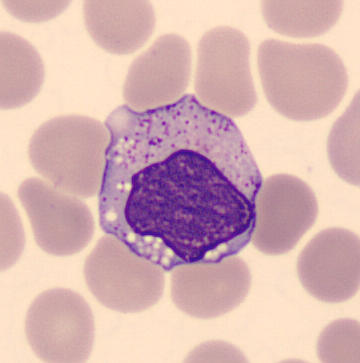 Peripheral blood smear.

Q: What type of cell is this?
A: Monocyte.